Cell of interest centered in the field; 250×250 px; bone marrow aspirate smear: 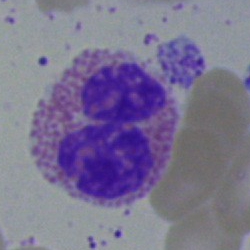

The cell shown is an eosinophil.